Bone marrow aspirate smear.
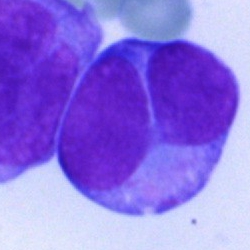

Showing a blast cell.